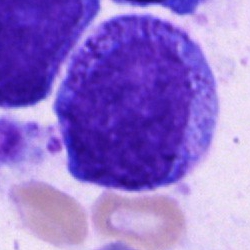
A progranulocyte on a bone marrow smear.